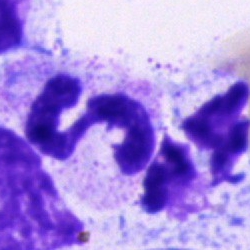 Classification = neutrophil (segmented).